Bone marrow smear: 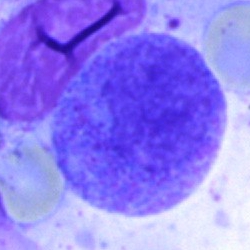
This is a progranulocyte.